Bone marrow smear; Pappenheim-stained — 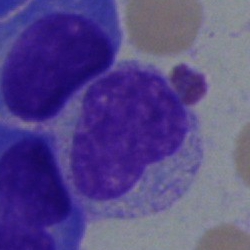
Showing a myelocyte.